Peripheral blood film · field centered on one cell · 100× objective, oil immersion
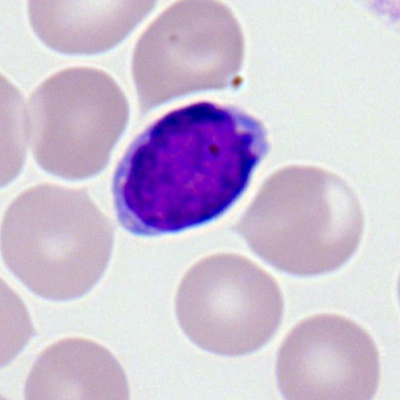 A lymphocyte.